Field centered on one cell. Bone marrow smear. Brightfield microscopy, 40× oil immersion
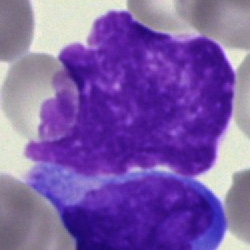

Q: What is shown here?
A: Artefact.